Bone marrow smear — 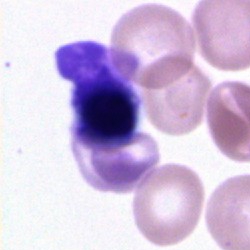
Unidentifiable cell.